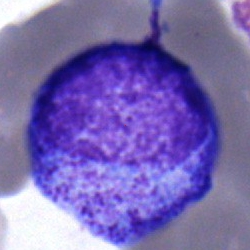

Specimen: bone marrow smear.
Morphological class: progranulocyte.
Lineage: myeloid.